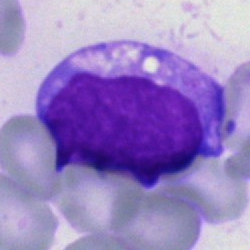

Bone marrow smear showing a blast cell.